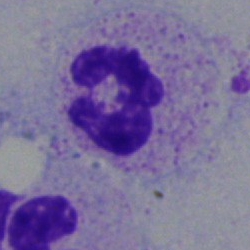

{"cell_type": "neutrophil (segmented)"}